Cell of interest centered in the field; bone marrow smear:
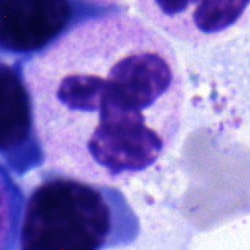
Specimen: bone marrow aspirate smear.
Cell: band-form neutrophil.
Lineage: myeloid.